Brightfield, 40× oil-immersion objective · 250×250 px · bone marrow smear:
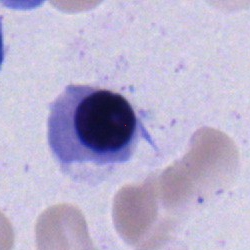 Morphological class = erythroblast.